Bone marrow smear.
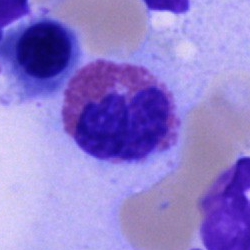 The cell type is basophilic granulocyte.